250 by 250 pixels. Cropped around one cell. Bone marrow smear — 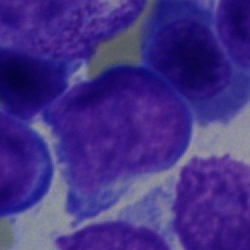 Impression → blast cell.